Bone marrow aspirate smear: 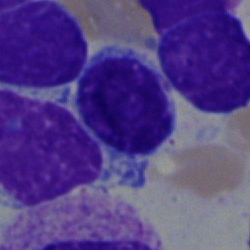

Morphological class = lymphocyte.